Bone marrow smear: 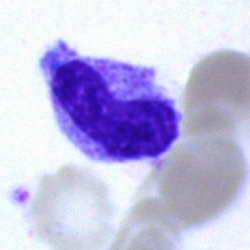
Impression → neutrophil (band).